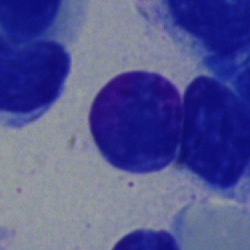Morphology consistent with a lymphocyte.